Image size 250×250 · bone marrow smear:
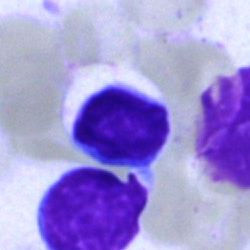Classification: lymphocyte.